Bone marrow smear:
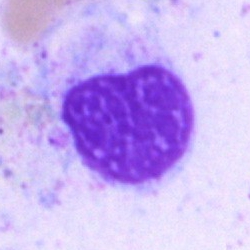Morphology consistent with an artefact.